Bone marrow smear
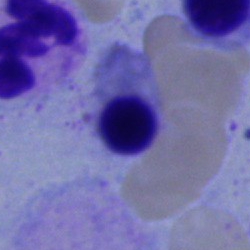Morphology consistent with an erythroblast.